Peripheral blood film: 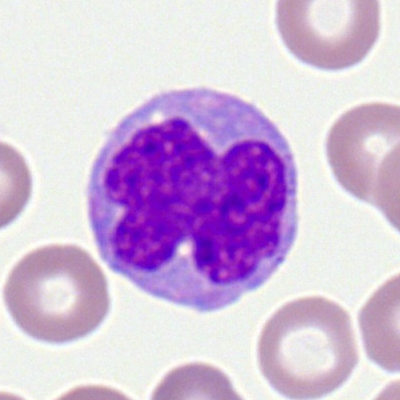Q: What is the morphological classification of this cell?
A: It is a monocyte.